250×250 · May-Grünwald-Giemsa stain · bone marrow smear.
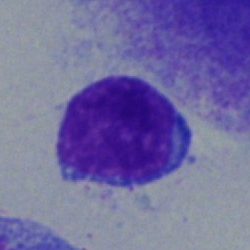 A blast cell.